MGG-stained; bone marrow smear; 250×250 px: 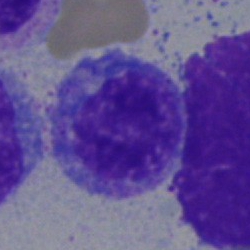

Q: What cell is this?
A: A myelocyte.